Cropped around one cell · 250×250 · bone marrow smear: 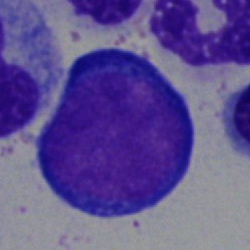 Impression — pronormoblast.